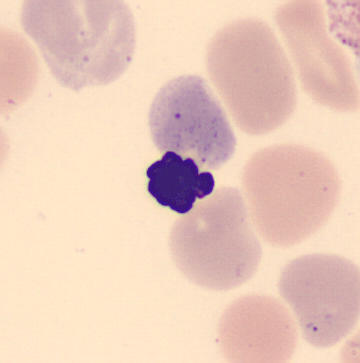
Impression — normoblast.

Peripheral blood smear · single-cell crop.